Single-cell crop; bone marrow aspirate smear:
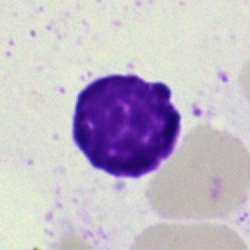
Q: What is shown here?
A: It is an artifact.